Bone marrow aspirate smear.
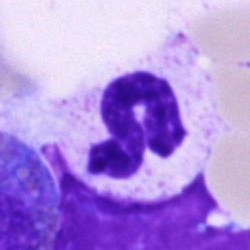
Cell = stab cell.